Bone marrow smear · 40× objective, oil immersion.
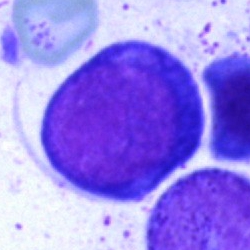Cell type = proerythroblast.